Bone marrow smear: 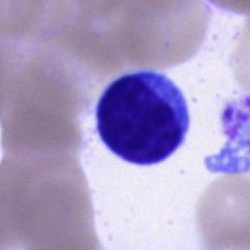Q: What is the morphological classification of this cell?
A: It is a lymphocyte.